Bone marrow smear
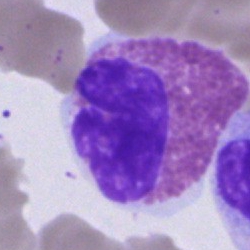

Morphology consistent with an eosinophilic granulocyte.